Bone marrow smear.
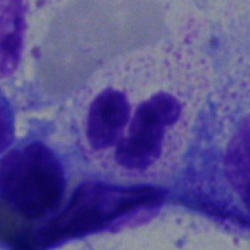 Classification — polymorphonuclear neutrophil.